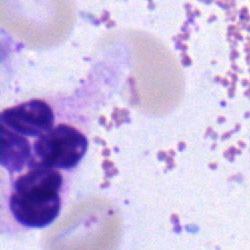 Classification: polymorphonuclear neutrophil.